Romanowsky stain; peripheral blood smear; cell of interest centered in the field — 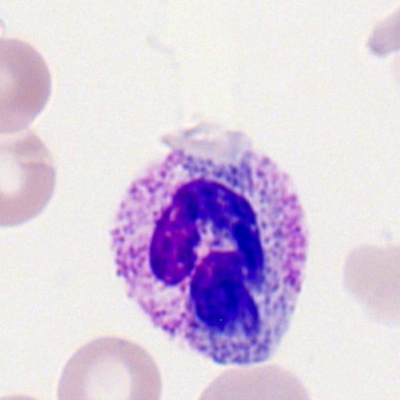

Showing a polymorphonuclear neutrophil.